Brightfield, 40× oil-immersion objective. Bone marrow smear. Cell of interest centered in the field:
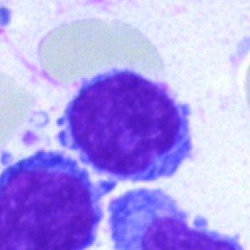 Morphology consistent with a lymphocyte.